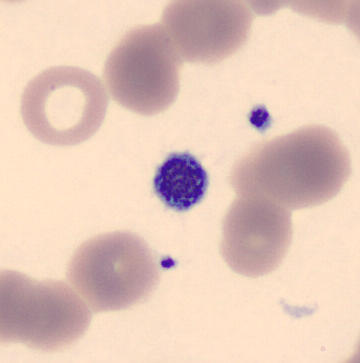

Q: What is shown here?
A: It is a platelet (thrombocyte).